May-Grünwald-Giemsa/Pappenheim stain. Bone marrow smear: 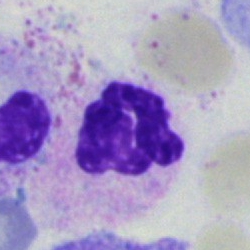
Morphology — polymorphonuclear neutrophil.